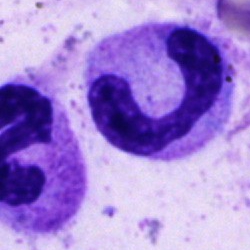
Specimen: bone marrow smear.
Cell: neutrophil (band).
Lineage: myeloid.